Bone marrow smear — 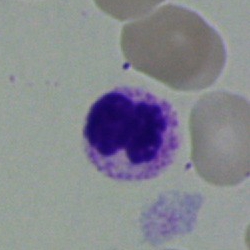 This is a neutrophil (segmented).